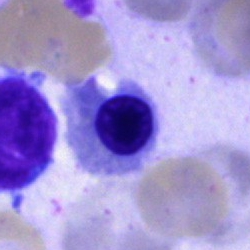

Cell: nucleated red cell.